Peripheral blood smear
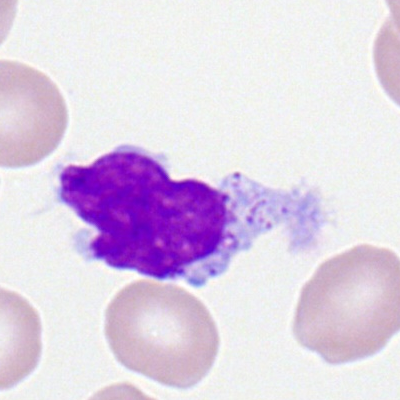

Specimen: peripheral blood film.
Cell type: typical lymphocyte.
Lineage: lymphoid.